Bone marrow aspirate smear; image size 250×250
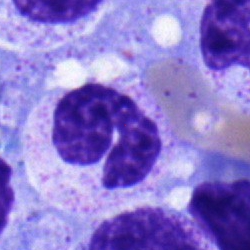
Q: Which cell type is shown here?
A: It is a neutrophil (band).